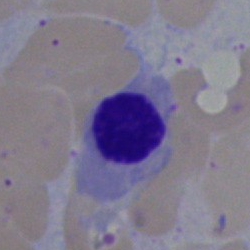 The morphological class is nucleated red blood cell.